Bone marrow smear — 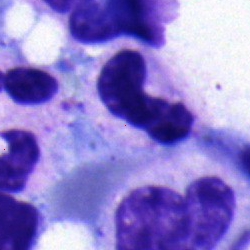

Band-form neutrophil.